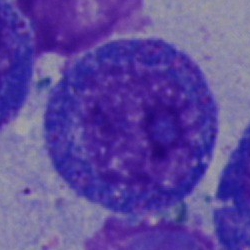

Cell at the center identified as a progranulocyte.